Field centered on one cell · bone marrow smear · Pappenheim-stained — 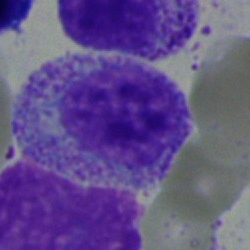

A myelocyte.